Bone marrow aspirate smear. Cropped around one cell: 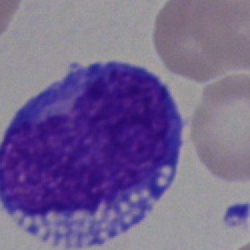

Blast cell.